Bone marrow smear — 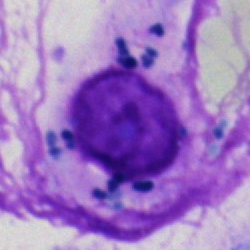Morphology — artefact.